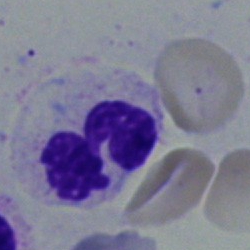

Impression → segmented neutrophil.